Brightfield microscopy, 40× oil immersion. Bone marrow aspirate smear. May-Grünwald-Giemsa stain — 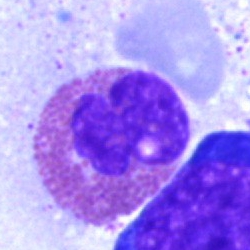
Morphological class = eosinophil.